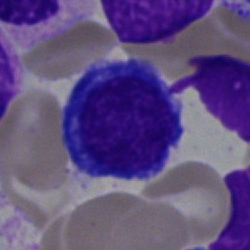 Impression → erythroblast.